Peripheral blood film.
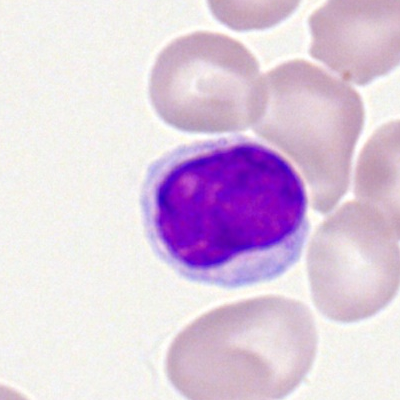
Morphology consistent with a lymphocyte.